Bone marrow smear
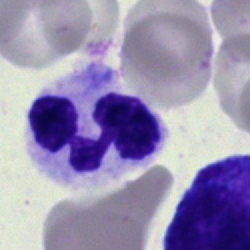

Morphology → segmented neutrophil.